Bone marrow smear — 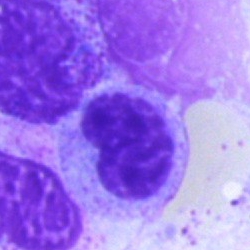
Morphology — metamyelocyte.